Bone marrow smear. May-Grünwald-Giemsa stain:
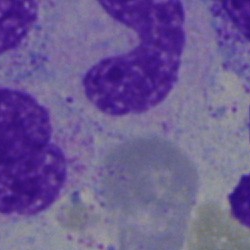
Morphology — band-form neutrophil.